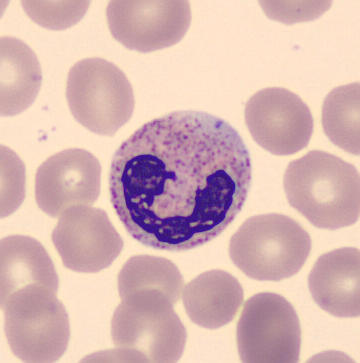Q: What is shown here?
A: This is a polymorphonuclear neutrophil.

360×363. Peripheral blood smear.